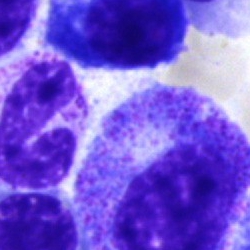
Cell — progranulocyte.